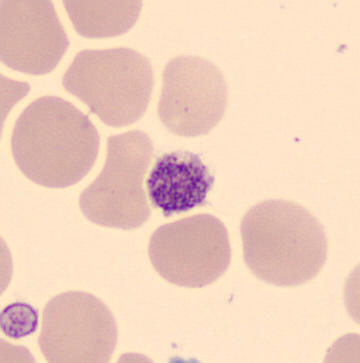
Morphological class: thrombocyte.